Bone marrow aspirate smear — 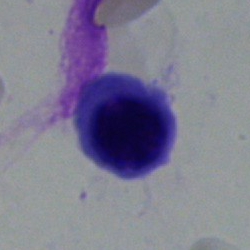

Cell type: normoblast.